Bone marrow smear.
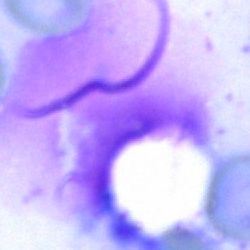

Showing an artifact.